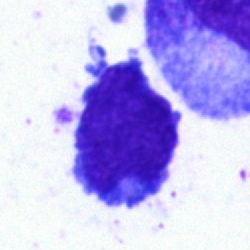 Bone marrow smear showing a lymphocyte.